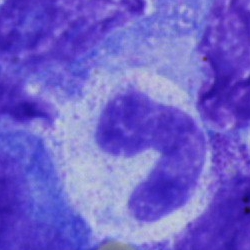

Cell = neutrophil (band).